Peripheral blood film.
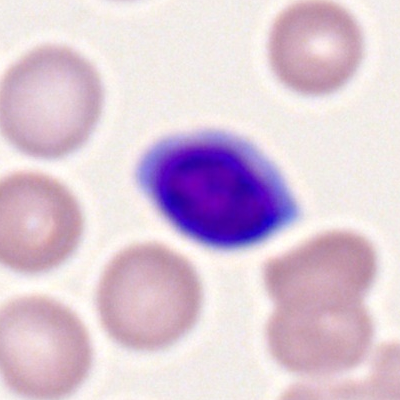 Specimen: peripheral blood smear.
Cell: lymphocyte.
Lineage: lymphoid.